250×250 px · field centered on one cell · bone marrow smear — 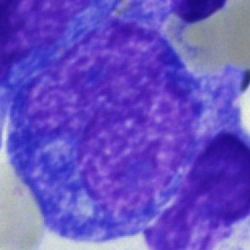 Morphology → blast cell.